Brightfield microscopy, 40× oil immersion. Bone marrow smear. 250×250.
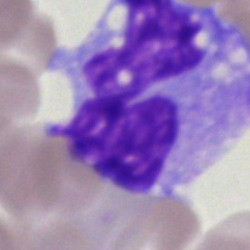The classification is monocyte.